Bone marrow smear:
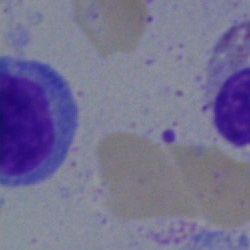 {"cell_type": "lymphocyte", "lineage": "lymphoid"}